MGG-stained. Bone marrow aspirate smear.
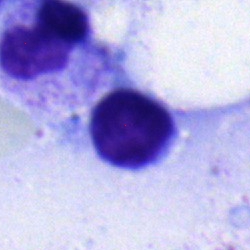 The cell is lymphocyte.